Bone marrow aspirate smear:
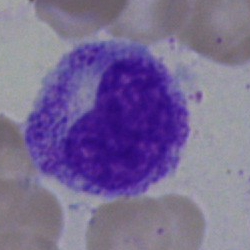 Impression — metamyelocyte.